Bone marrow smear.
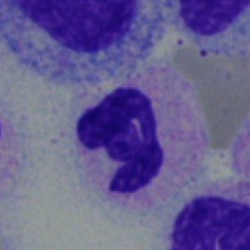 Q: What is the morphological classification of this cell?
A: Segmented neutrophil.